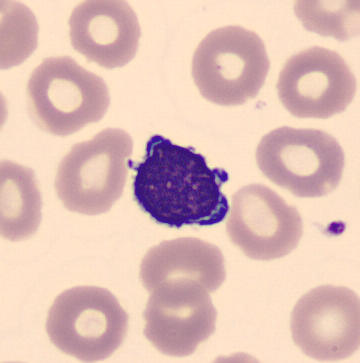 Identified as a lymphocyte. Peripheral blood film.